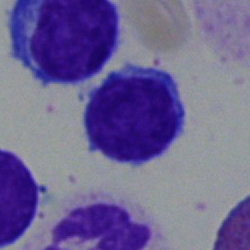

Single-cell crop from a bone marrow smear: lymphocyte.